MGG-stained · brightfield, 40× oil-immersion objective · bone marrow smear — 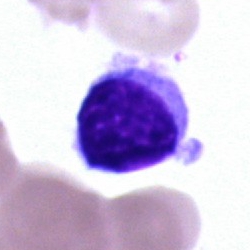
Q: What type of cell is this?
A: This is a lymphocyte.